Bone marrow aspirate smear
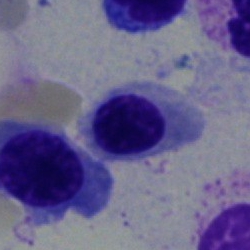

Cell: nucleated red blood cell.